Bone marrow smear — 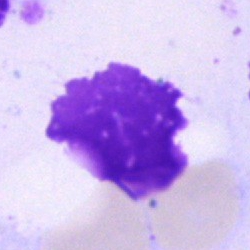Q: What is shown here?
A: Artifact.